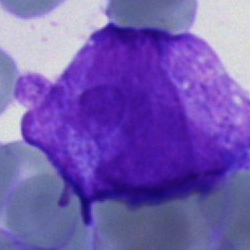

The cell shown is a blast.